Bone marrow smear — 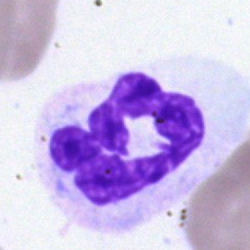Morphology — neutrophil (segmented).